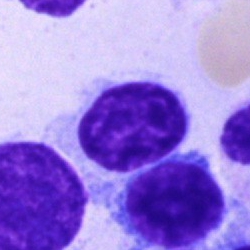

This is a lymphocyte.